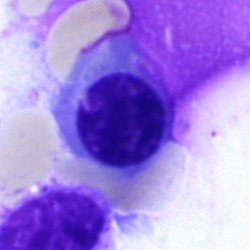
The cell is nucleated red blood cell.